Bone marrow smear; brightfield, 40× oil-immersion objective:
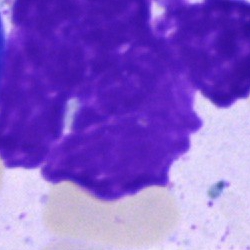Specimen: bone marrow aspirate smear.
Classification: artefact.